Peripheral blood smear — 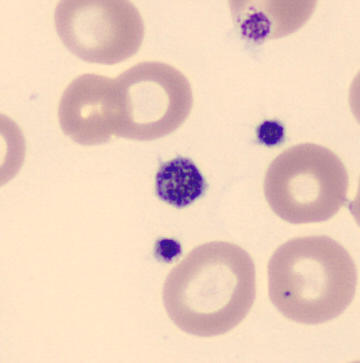Morphology consistent with a platelet (thrombocyte).